Bone marrow aspirate smear: 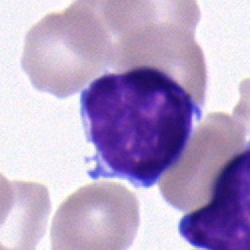Cell type — lymphocyte.